Bone marrow smear. MGG-stained.
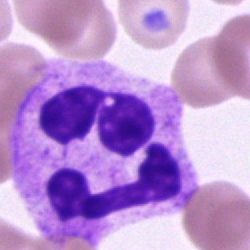
Specimen: bone marrow aspirate smear.
Morphological class: polymorphonuclear neutrophil.
Lineage: myeloid.